Bone marrow aspirate smear: 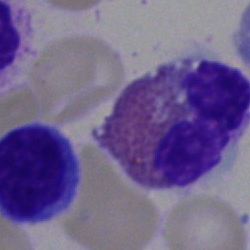 Classification: eosinophil.